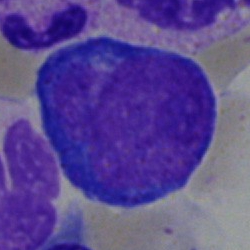
Cell type — proerythroblast.